Bone marrow smear — 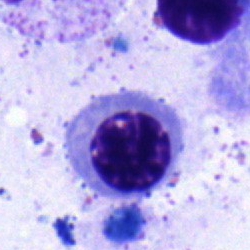Showing a nucleated red blood cell.